Cropped around one cell · bone marrow smear · 250×250:
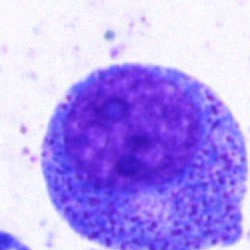 Cell = promyelocyte.